250 by 250 pixels · May-Grünwald-Giemsa stain · bone marrow aspirate smear: 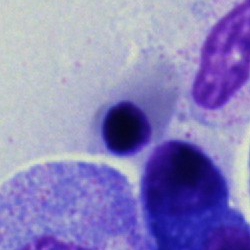Classification: nucleated red cell.